Bone marrow smear
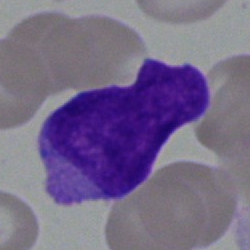Cell type = blast.